Bone marrow smear:
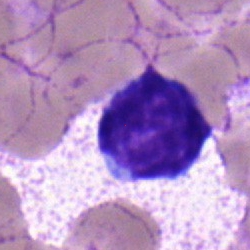
Q: What is the morphological classification of this cell?
A: It is a lymphocyte.